Bone marrow aspirate smear.
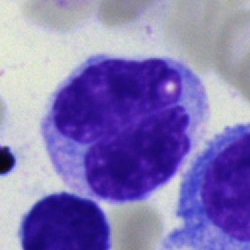

Morphology consistent with a monocyte.